Image size 250×250 · bone marrow smear
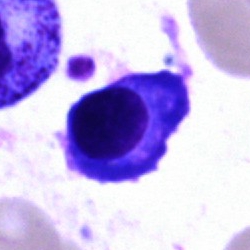
Classification: plasmacyte.